Bone marrow aspirate smear:
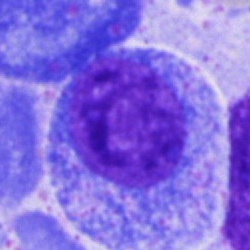
Showing a promyelocyte.